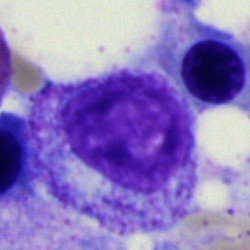
{"cell_type": "myelocyte"}